250 by 250 pixels. Bone marrow smear:
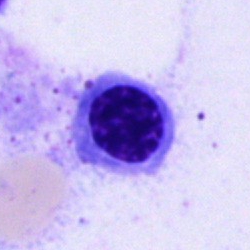
Showing a nucleated red blood cell.